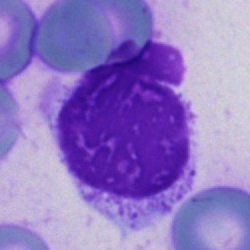Artefact.